Bone marrow smear · field centered on one cell: 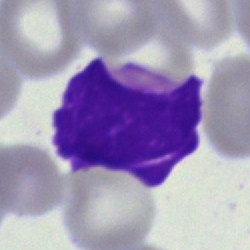

Impression — artefact.